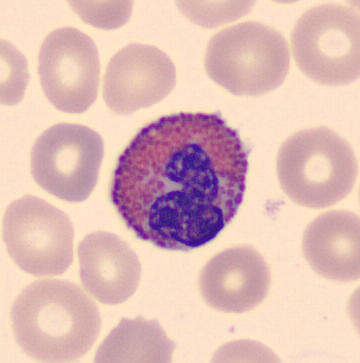

360×363.

Specimen: peripheral blood film.
Morphological class: eosinophil.